May Grünwald-Giemsa stain. Peripheral blood smear. Cropped around one cell:
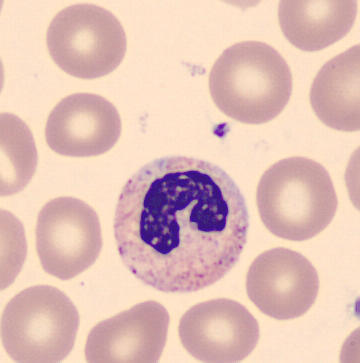The morphological class is stab cell.